Bone marrow smear — 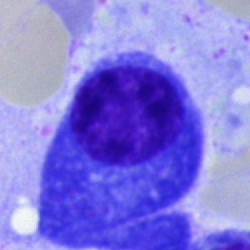

{"cell_type": "plasmacyte"}